Bone marrow aspirate smear; image size 250×250; brightfield, 40× oil-immersion objective.
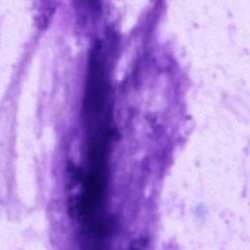

The cell shown is an artifact.